Bone marrow smear; cell of interest centered in the field; 40× oil immersion.
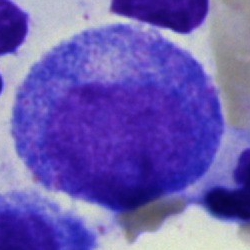Q: Which cell type is shown here?
A: Promyelocyte.